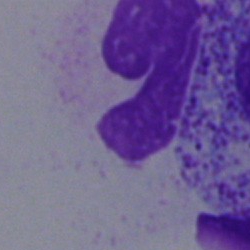 Specimen: bone marrow aspirate smear.
Morphological class: artifact.